Single-cell crop. Peripheral blood smear. MGG stain — 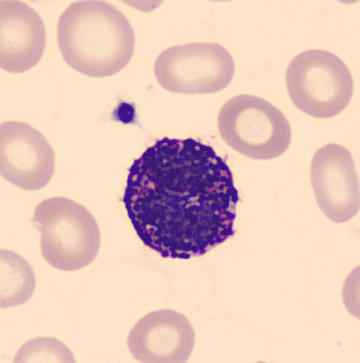

A basophil.